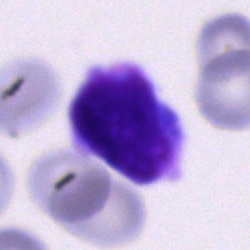 Unidentifiable cell.